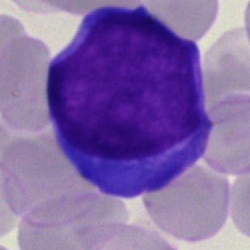
{"cell_type": "blast"}